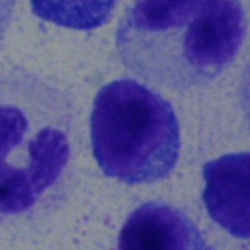Classification — lymphocyte.